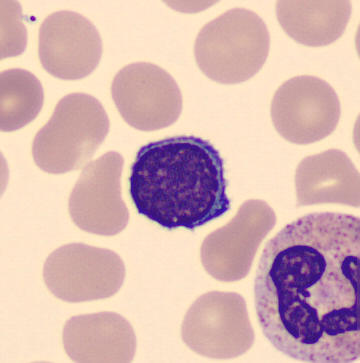 Lymphocyte.